Bone marrow smear; brightfield, 40× oil-immersion objective
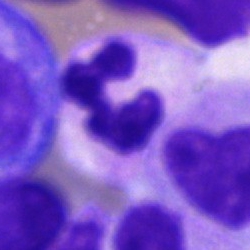 The cell shown is a polymorphonuclear neutrophil.